Bone marrow smear
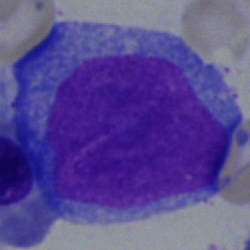

Impression — blast cell.